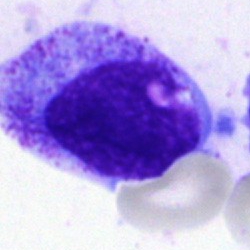

The morphological class is promyelocyte.